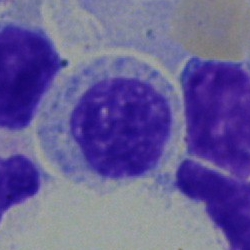Q: What is shown here?
A: This is a myelocyte.